Bone marrow smear — 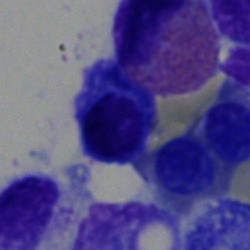Cell = eosinophil.